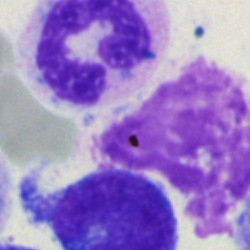

Morphological class — polymorphonuclear neutrophil.